Bone marrow smear; 250×250; brightfield, 40× oil-immersion objective.
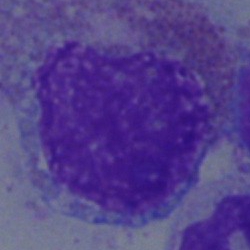 An eosinophilic granulocyte.